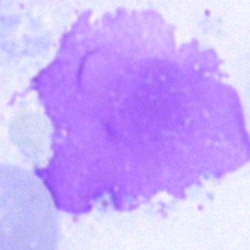
Morphology — artefact.